Bone marrow aspirate smear; image size 250×250: 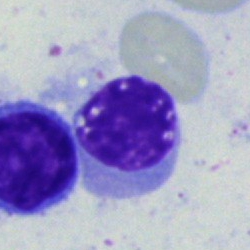 Morphology → nucleated red cell.